Bone marrow aspirate smear — 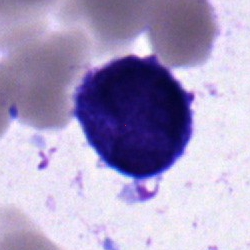 Morphological class: blast.